Bone marrow aspirate smear: 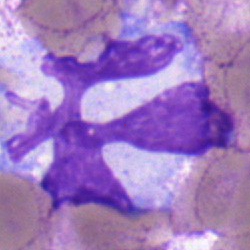 Cell type: monocyte.